250×250 px; bone marrow smear — 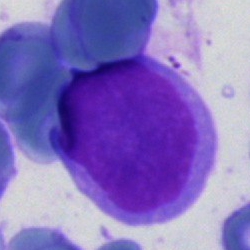

Specimen: bone marrow smear.
Classification: blast cell.